Bone marrow aspirate smear; MGG-stained.
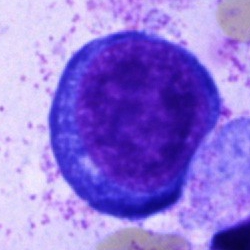
Cell — proerythroblast.